Bone marrow smear.
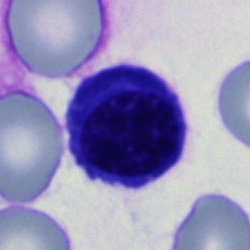Q: Identify the cell.
A: Erythroblast.